Peripheral blood smear.
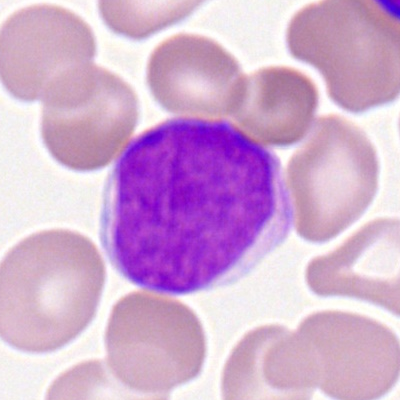
Morphology consistent with a myeloblast.